Bone marrow smear:
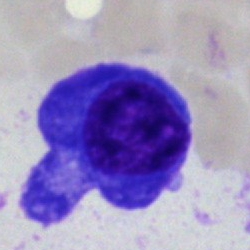 Plasmacyte.